Bone marrow smear — 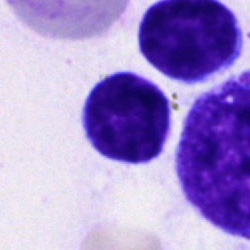Specimen: bone marrow aspirate smear.
Morphological class: lymphocyte.